Brightfield, 40× oil-immersion objective; bone marrow smear
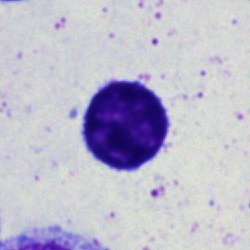Morphology → lymphocyte.